Bone marrow aspirate smear: 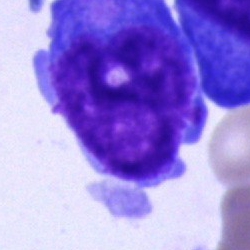

Specimen: bone marrow aspirate smear.
Cell type: blast.